Bone marrow aspirate smear — 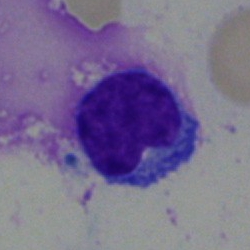Morphology — lymphocyte.